40× objective, oil immersion. Bone marrow smear — 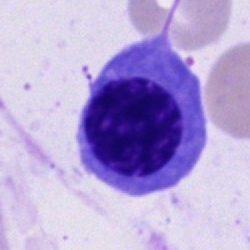 Morphological class = nucleated red blood cell.